Bone marrow smear
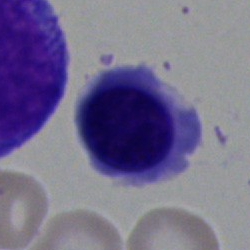

Cell: normoblast.